Peripheral blood film.
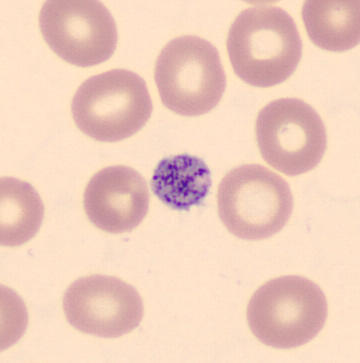The morphological class is platelet (thrombocyte).